Bone marrow aspirate smear · 250 by 250 pixels
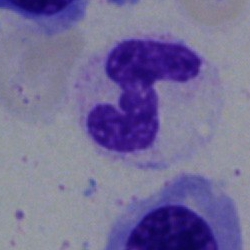 Cell at the center identified as a neutrophil (segmented).